Bone marrow smear — 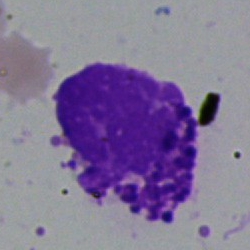 A basophil.